Peripheral blood smear. Image size 400×400:
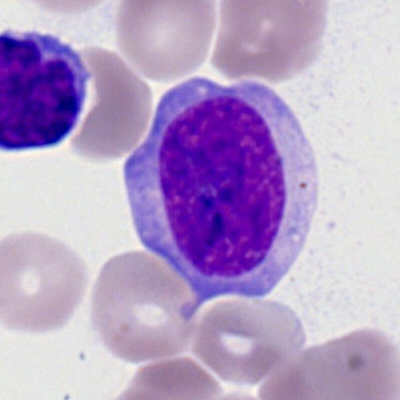Q: What is shown here?
A: Myeloblast.